Bone marrow smear · brightfield microscopy, 40× oil immersion · 250×250 px — 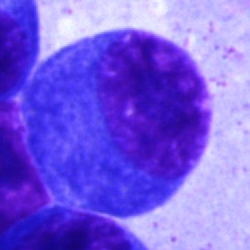Specimen: bone marrow aspirate smear.
Cell: plasmacyte.
Lineage: lymphoid.